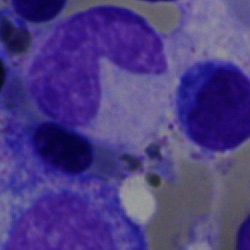
Bone marrow smear showing a stab cell.